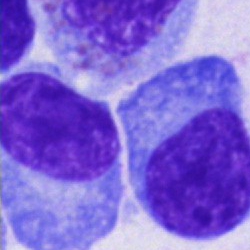

Specimen: bone marrow smear.
Cell: plasma cell.
Lineage: lymphoid.